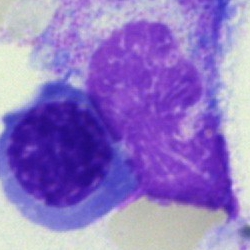
Q: What is the morphological classification of this cell?
A: It is a nucleated red cell.